Bone marrow smear; 250×250; cropped around one cell
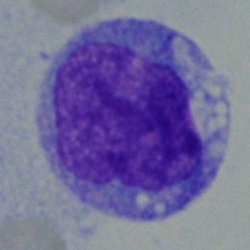Cell = blast cell.